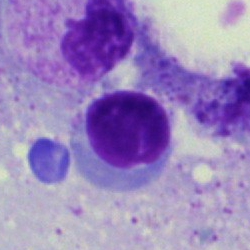 Classification = lymphocyte.